Bone marrow smear: 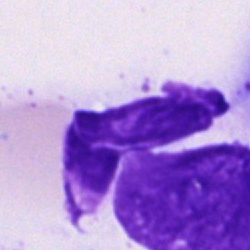Specimen: bone marrow smear.
Cell type: artifact.